250×250; bone marrow smear; May-Grünwald-Giemsa/Pappenheim stain: 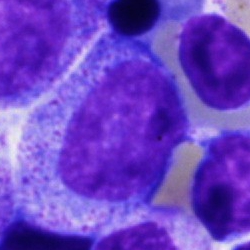
Morphology → promyelocyte.